Peripheral blood smear · Romanowsky stain · 400×400 px.
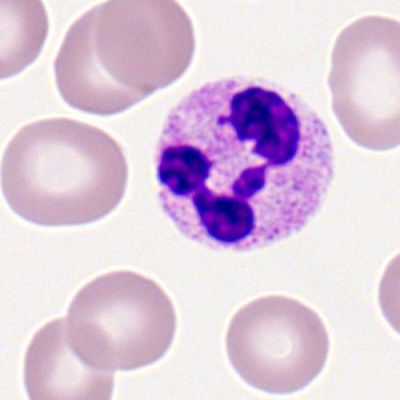Morphological class = polymorphonuclear neutrophil.